Bone marrow aspirate smear · image size 250×250: 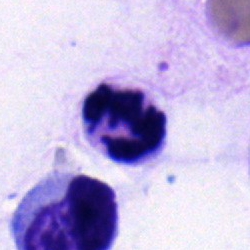
A segmented neutrophil.